Bone marrow aspirate smear; brightfield microscopy, 40× oil immersion — 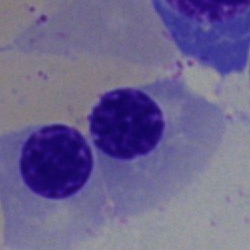

The morphological class is normoblast.